Peripheral blood smear; image size 400×400; cell of interest centered in the field:
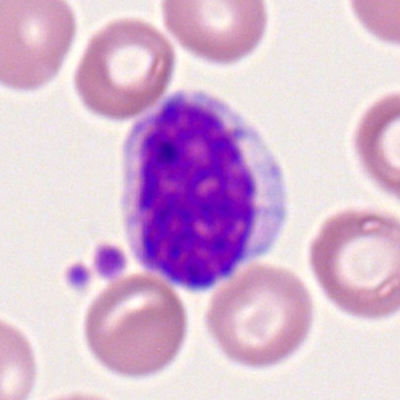

This is a typical lymphocyte.